250 by 250 pixels · bone marrow smear: 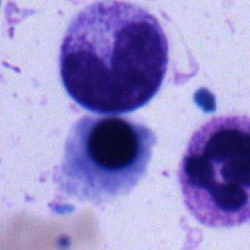

Q: Identify the cell.
A: Band-form neutrophil.